MGG-stained. Brightfield, 40× oil-immersion objective. Bone marrow smear — 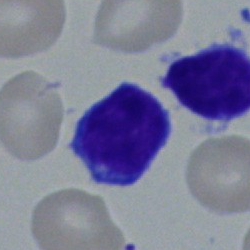 Classification = lymphocyte.